Bone marrow aspirate smear — 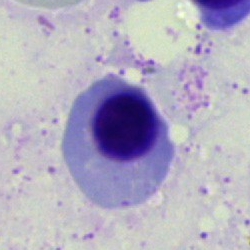Q: What is shown here?
A: It is a normoblast.